Peripheral blood smear — 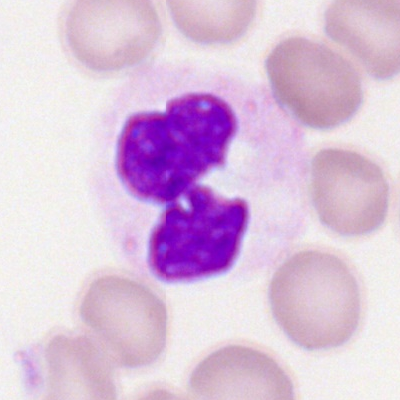

Morphological class = polymorphonuclear neutrophil.